Pappenheim-stained · bone marrow aspirate smear — 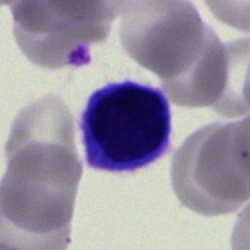 This is a lymphocyte.